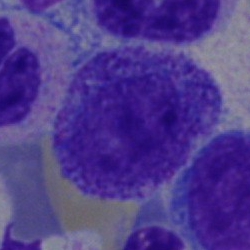 A promyelocyte.